Single-cell crop · bone marrow aspirate smear:
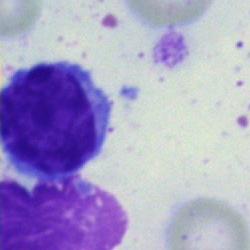 Morphology consistent with a lymphocyte.